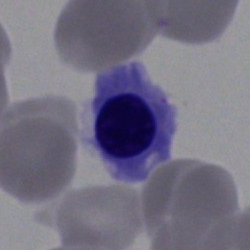This is a nucleated red cell.